250×250 px. Bone marrow aspirate smear — 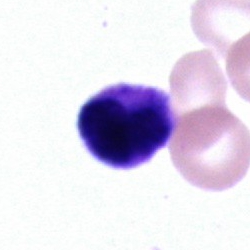Q: Which cell type is shown here?
A: An unidentifiable cell.